40× objective, oil immersion. Bone marrow smear. Single-cell crop — 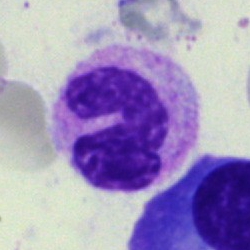

Specimen: bone marrow smear.
Morphological class: neutrophil (band).
Lineage: myeloid.